Bone marrow aspirate smear
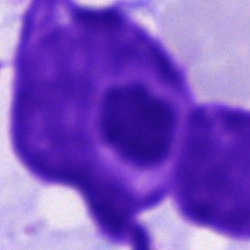
Artefact.